Bone marrow smear; image size 250×250; May-Grünwald-Giemsa/Pappenheim stain — 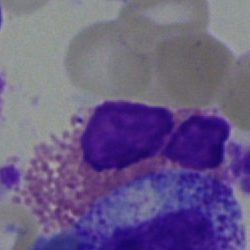

Specimen: bone marrow smear.
Cell type: eosinophil.
Lineage: myeloid.